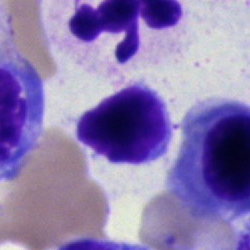
Cell at the center identified as an artifact.